Bone marrow smear.
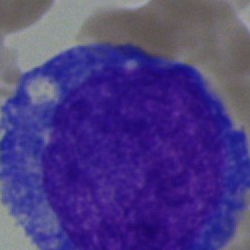
Basophilic granulocyte.